Bone marrow smear.
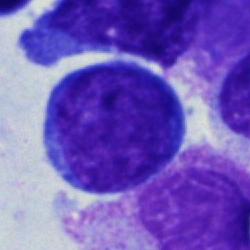
Blast cell.